Bone marrow smear
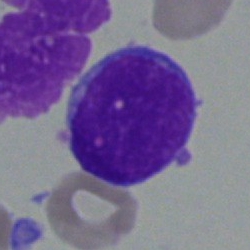Cell type = blast.